Single-cell crop. Bone marrow aspirate smear:
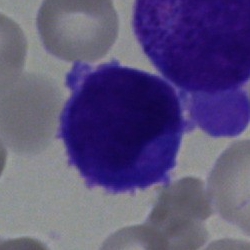
Q: Identify the cell.
A: This is a blast.